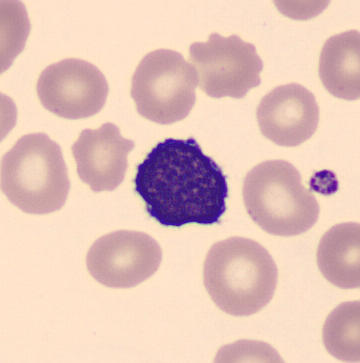Peripheral blood smear.

Lymphocyte.